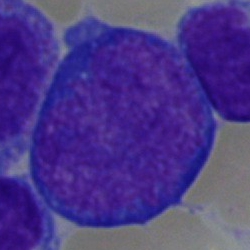Bone marrow smear showing a blast cell.